Bone marrow smear:
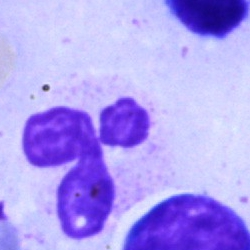 Q: What is the morphological classification of this cell?
A: Polymorphonuclear neutrophil.